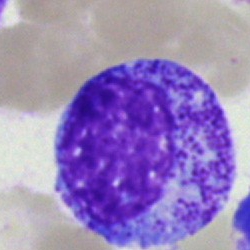
Specimen: bone marrow smear.
Morphological class: myelocyte.
Lineage: myeloid.